Bone marrow smear · Pappenheim-stained — 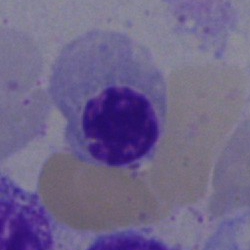 Morphology consistent with an erythroblast.